Bone marrow smear — 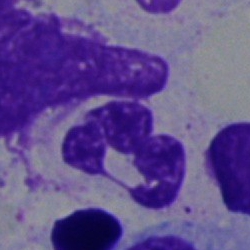 Cell type — neutrophil (segmented).